Bone marrow aspirate smear: 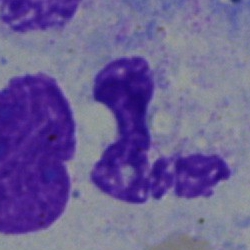 The cell type is neutrophil (segmented).